May-Grünwald-Giemsa/Pappenheim stain. Bone marrow smear.
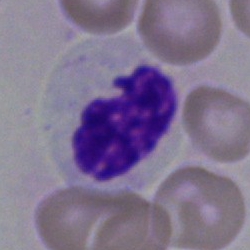 Cell at the center identified as a neutrophil (segmented).